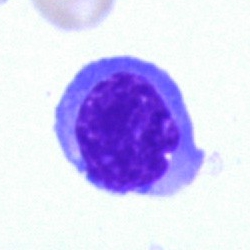Specimen: bone marrow aspirate smear.
Morphological class: nucleated red cell.
Lineage: erythroid.